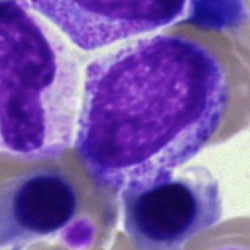The cell is myelocyte.